40× oil immersion · May-Grünwald-Giemsa stain · bone marrow smear
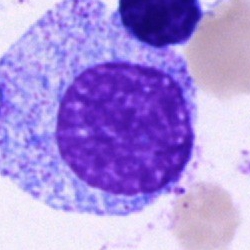
Q: Which cell type is shown here?
A: A promyelocyte.